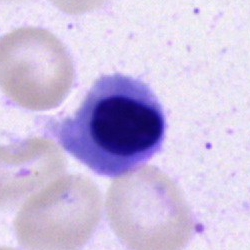

Q: What type of cell is this?
A: Erythroblast.